Single-cell crop · bone marrow aspirate smear
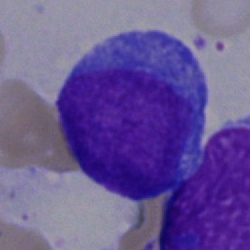

Specimen: bone marrow smear.
Cell: blast cell.